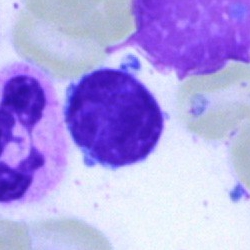
Q: What cell is this?
A: Lymphocyte.